Bone marrow smear
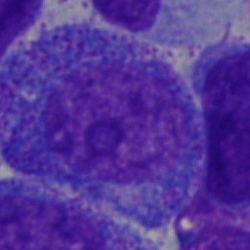A progranulocyte.